May-Grünwald-Giemsa/Pappenheim stain · bone marrow smear · cropped around one cell: 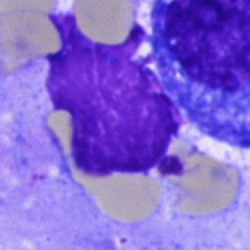
Morphology consistent with an artifact.